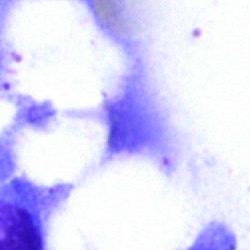
The cell is artefact.